Bone marrow smear
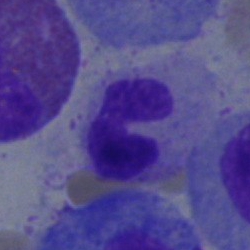 The morphological class is stab cell.